Cell of interest centered in the field · Pappenheim-stained · bone marrow smear:
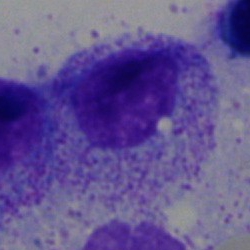 This is a progranulocyte.